Bone marrow aspirate smear:
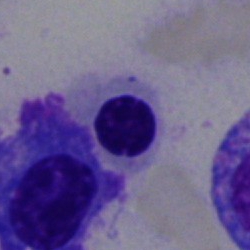
Showing a nucleated red blood cell.